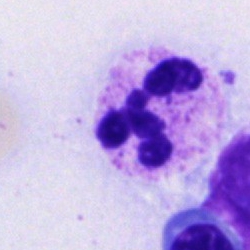

The classification is polymorphonuclear neutrophil.